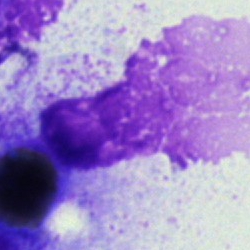 Bone marrow smear showing an artifact.